Bone marrow smear · 250×250 px:
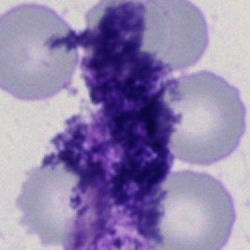

Q: What is shown here?
A: An artefact.